Bone marrow aspirate smear:
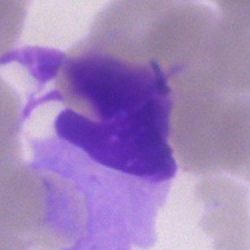
{"cell_type": "artifact"}